Bone marrow aspirate smear; 250 by 250 pixels — 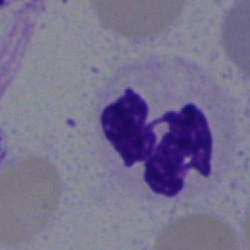

Impression — polymorphonuclear neutrophil.